Bone marrow aspirate smear:
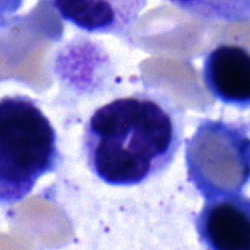Morphology → neutrophil (band).